Bone marrow smear
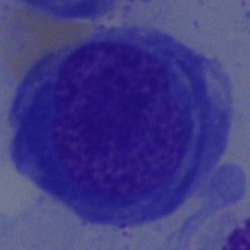Nucleated red blood cell.